Bone marrow smear. 250 by 250 pixels: 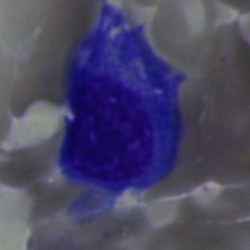

Cell at the center identified as a plasmacyte.